Single-cell crop; bone marrow smear
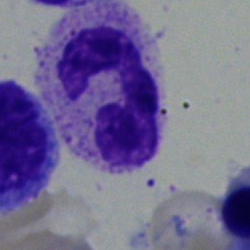Cell = neutrophil (segmented).